Bone marrow smear: 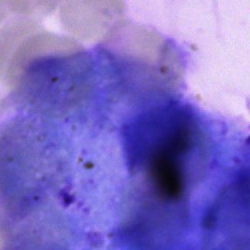 This is a lymphocyte.